Single-cell crop; bone marrow smear; brightfield microscopy, 40× oil immersion — 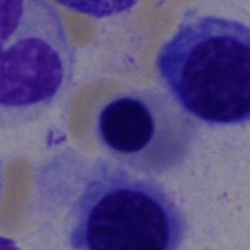

Specimen: bone marrow smear.
Cell type: normoblast.